Brightfield microscopy, 40× oil immersion. Bone marrow smear. Cropped around one cell — 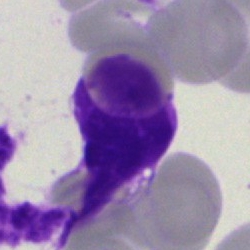 Specimen: bone marrow aspirate smear.
Cell: artifact.